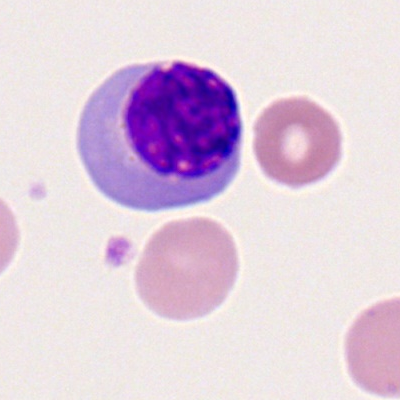
This is a normoblast.